Brightfield microscopy, 40× oil immersion. Bone marrow smear: 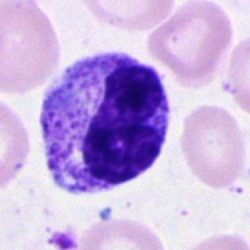

A metamyelocyte.